Bone marrow smear: 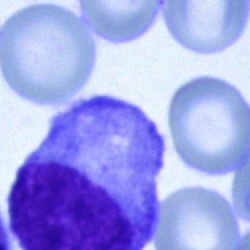
Specimen: bone marrow aspirate smear.
Morphological class: plasmacyte.
Lineage: lymphoid.